Bone marrow aspirate smear — 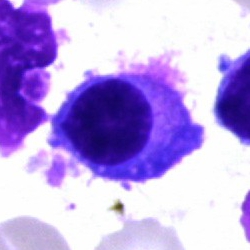 Morphological class: plasmacyte.